Field centered on one cell; bone marrow smear; May-Grünwald-Giemsa/Pappenheim stain — 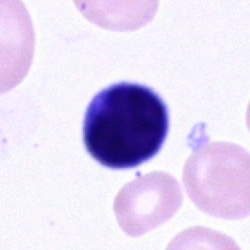 A lymphocyte.